Bone marrow aspirate smear: 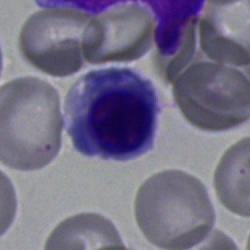

Cell: erythroblast.